Bone marrow smear
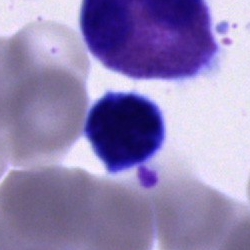Cell type: unidentifiable cell.